Bone marrow aspirate smear:
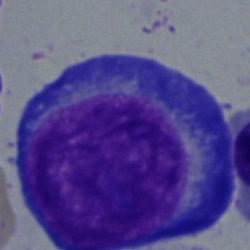 Morphological class: proerythroblast.